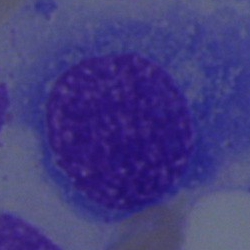
Q: What is the morphological classification of this cell?
A: It is a nucleated red cell.